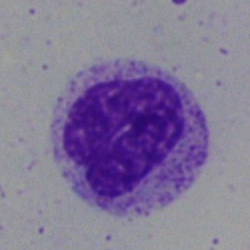
A stab cell.